Bone marrow smear.
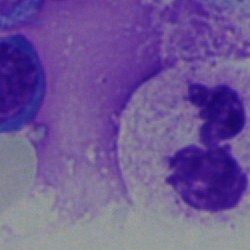A segmented neutrophil.